Bone marrow aspirate smear · MGG-stained · cell of interest centered in the field: 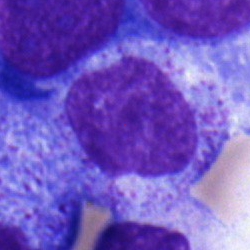 Q: Identify the cell.
A: This is a myelocyte.